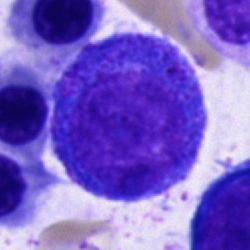

Cell = progranulocyte.